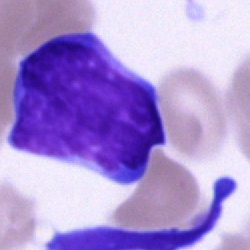A blast cell on a bone marrow smear.